40× oil immersion; bone marrow smear:
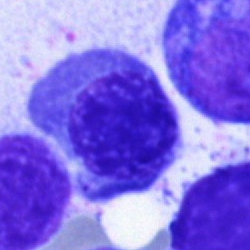

Morphology consistent with a nucleated red blood cell.